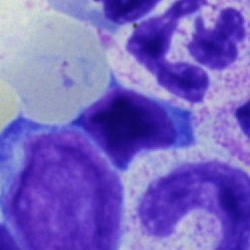This is an erythroblast.